Bone marrow smear: 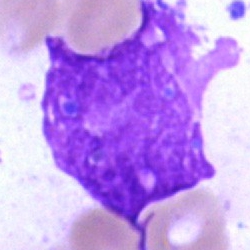 Specimen: bone marrow smear.
Cell type: artefact.